Bone marrow smear.
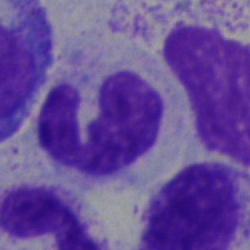Showing a polymorphonuclear neutrophil.